Bone marrow smear. Field centered on one cell — 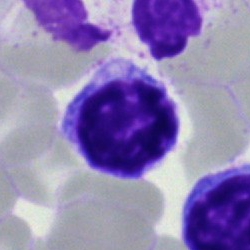

Q: What type of cell is this?
A: This is a lymphocyte.